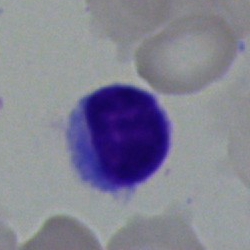

Showing a lymphocyte.